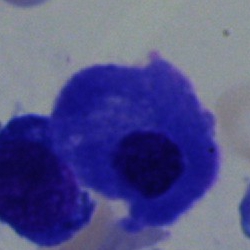
A plasmacyte.